Bone marrow aspirate smear; Pappenheim-stained:
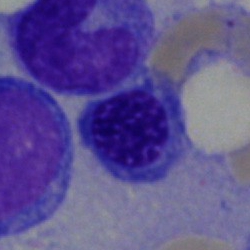Impression → nucleated red blood cell.